Cell of interest centered in the field; bone marrow smear — 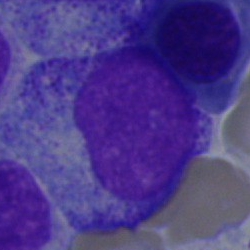
Impression — myelocyte.